Brightfield, 40× oil-immersion objective · bone marrow aspirate smear — 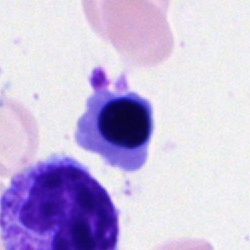Nucleated red blood cell.